Bone marrow aspirate smear — 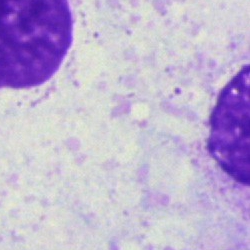

{"cell_type": "artefact"}